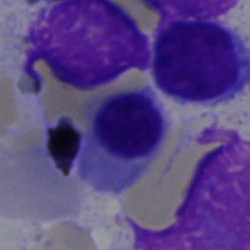Classification = nucleated red blood cell.